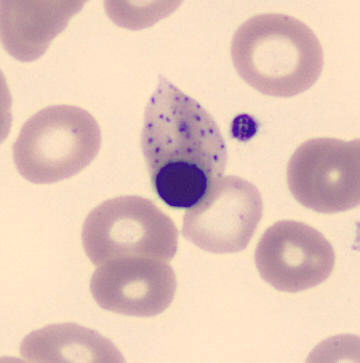Morphology → normoblast.
Image: May-Grünwald-Giemsa-stained; peripheral blood film.